Bone marrow aspirate smear · May-Grünwald-Giemsa stain
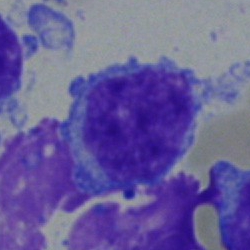Specimen: bone marrow aspirate smear.
Classification: lymphocyte.
Lineage: lymphoid.